Bone marrow smear — 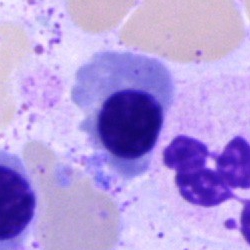A nucleated red blood cell.